Bone marrow smear:
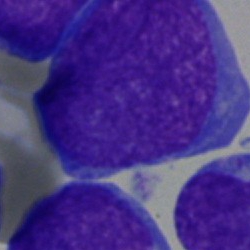
A blast.